Bone marrow aspirate smear. 250 by 250 pixels:
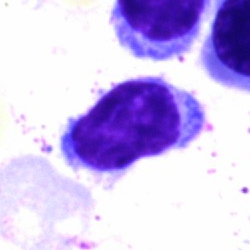

Morphological class = lymphocyte.